Bone marrow aspirate smear. May-Grünwald-Giemsa/Pappenheim stain — 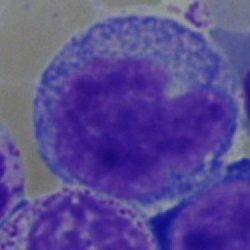
Cell: promyelocyte.